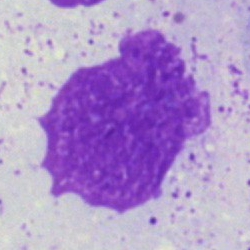
Q: What is shown here?
A: This is an artifact.